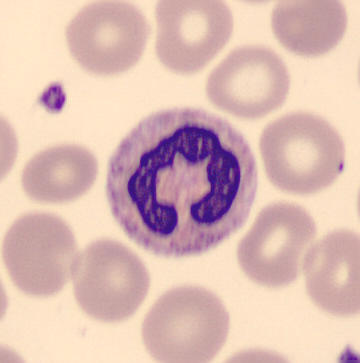Morphological class — band-form neutrophil.